Bone marrow smear
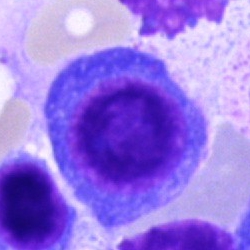

Plasmacyte.